Single-cell crop · bone marrow aspirate smear · brightfield, 40× oil-immersion objective: 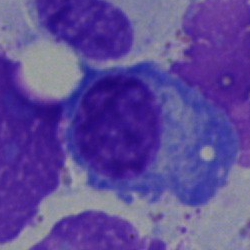Impression — plasmacyte.